Bone marrow smear:
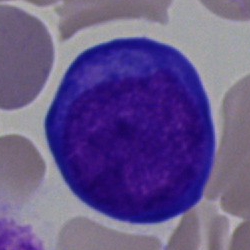

A normoblast.